May-Grünwald-Giemsa/Pappenheim stain · bone marrow smear.
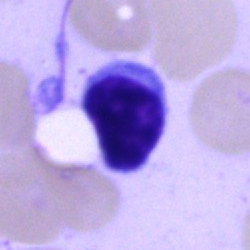
The classification is lymphocyte.